Bone marrow aspirate smear · brightfield microscopy, 40× oil immersion:
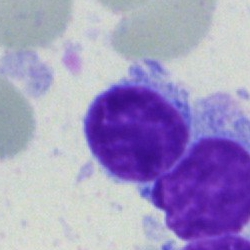

Cell: lymphocyte.